Bone marrow smear
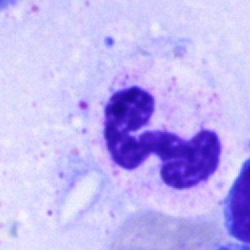Q: What is the morphological classification of this cell?
A: It is a neutrophil (segmented).